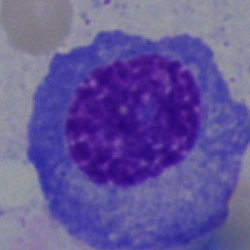Morphology consistent with a plasma cell.